Bone marrow smear.
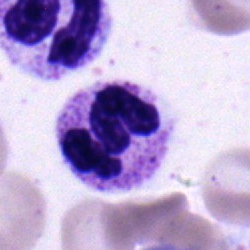Morphology consistent with a myelocyte.